Bone marrow aspirate smear
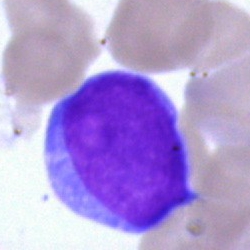 Cell: blast.